Brightfield, 100× oil-immersion objective. Peripheral blood film: 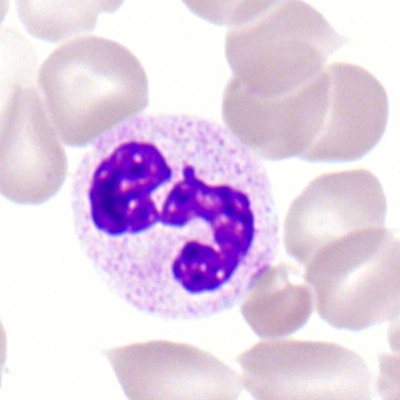The cell shown is a segmented neutrophil.